Bone marrow smear: 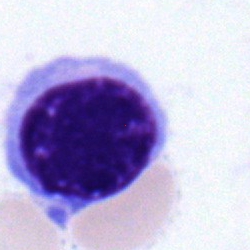 Q: Which cell type is shown here?
A: This is a neutrophil (segmented).